Bone marrow aspirate smear; 40× oil immersion:
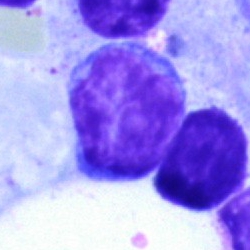Cell: lymphocyte.